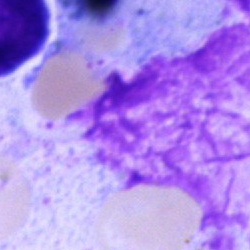 Impression — artifact.